Bone marrow aspirate smear — 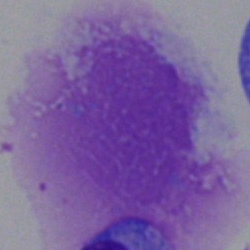
Showing an artefact.